Bone marrow smear:
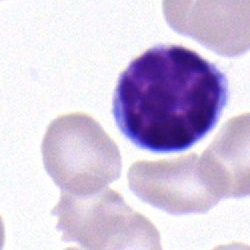 Impression → lymphocyte.